Bone marrow smear — 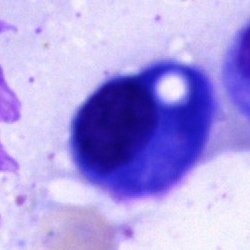

{"cell_type": "plasma cell", "lineage": "lymphoid"}